250 by 250 pixels; bone marrow smear — 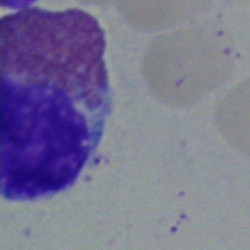 Eosinophilic granulocyte.